40× objective, oil immersion. Bone marrow aspirate smear: 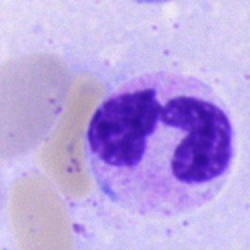

Q: What is shown here?
A: This is a polymorphonuclear neutrophil.